Bone marrow smear · Pappenheim-stained · cropped around one cell: 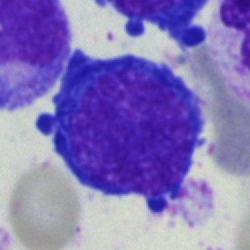 Q: What is shown here?
A: This is a nucleated red cell.